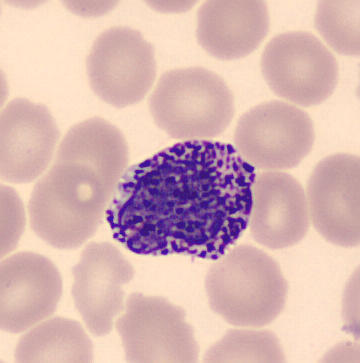
A basophilic granulocyte.